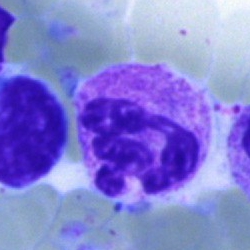Bone marrow smear showing a neutrophil (segmented).